Bone marrow aspirate smear:
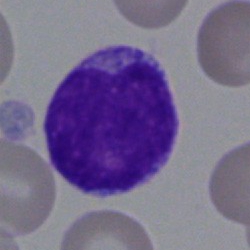

A blast.